Bone marrow aspirate smear.
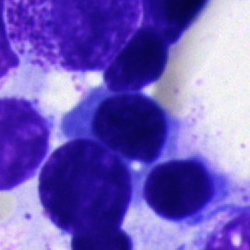A nucleated red blood cell.